Bone marrow smear
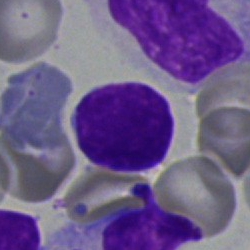
The cell type is lymphocyte.